Bone marrow aspirate smear · image size 250×250
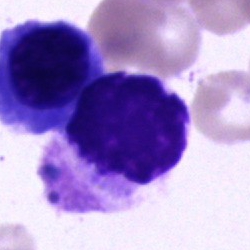 Q: What is shown here?
A: This is an unidentifiable cell.